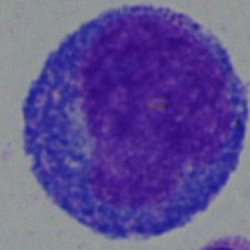

Cell — progranulocyte.